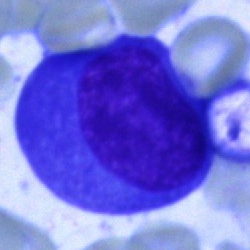

Single-cell crop from a bone marrow smear: plasmacyte.